Bone marrow smear — 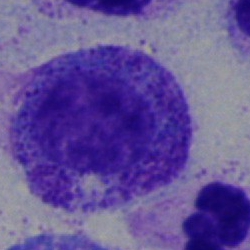A myelocyte.